250×250 · May-Grünwald-Giemsa/Pappenheim stain · bone marrow aspirate smear.
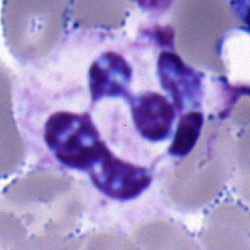

Specimen: bone marrow smear.
Classification: segmented neutrophil.
Lineage: myeloid.